Bone marrow smear.
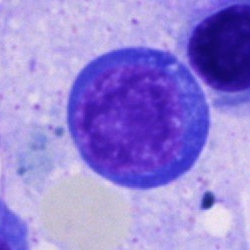

The morphological class is normoblast.